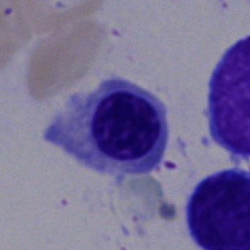Morphological class: nucleated red cell.